Brightfield microscopy, 40× oil immersion; cell of interest centered in the field; bone marrow aspirate smear.
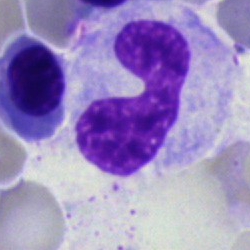The cell is band-form neutrophil.